Single-cell crop. 250 by 250 pixels. Bone marrow aspirate smear
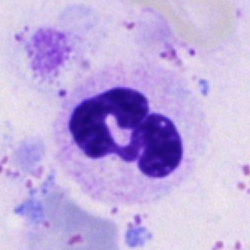
Cell at the center identified as a polymorphonuclear neutrophil.